Romanowsky stain. Peripheral blood smear: 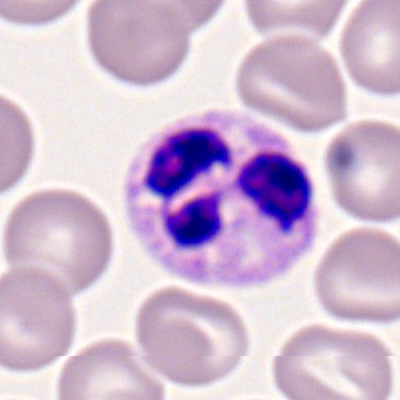

Showing a segmented neutrophil.